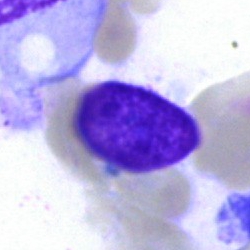

Q: What is shown here?
A: Artefact.